Bone marrow smear. 250 by 250 pixels:
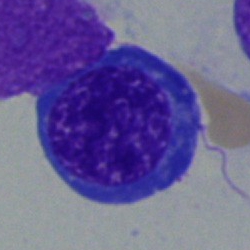A nucleated red cell.